Bone marrow smear
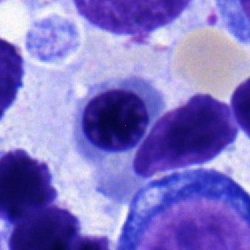Morphological class = normoblast.